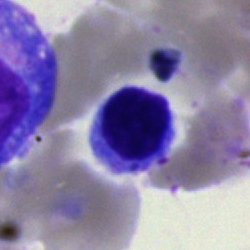

Single-cell crop from a bone marrow smear: lymphocyte.